Bone marrow aspirate smear.
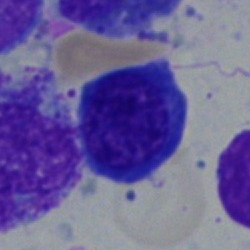

Lymphocyte.